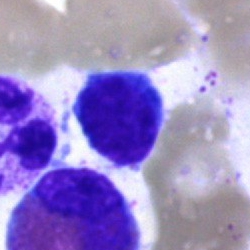

{"cell_type": "lymphocyte", "lineage": "lymphoid"}